Bone marrow aspirate smear:
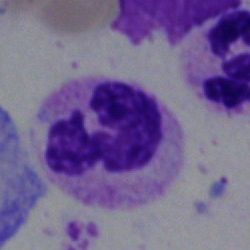 Specimen: bone marrow aspirate smear.
Cell type: polymorphonuclear neutrophil.
Lineage: myeloid.